Bone marrow smear. Pappenheim-stained
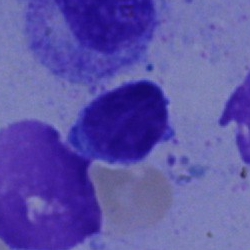Q: Which cell type is shown here?
A: This is a lymphocyte.